Peripheral blood film.
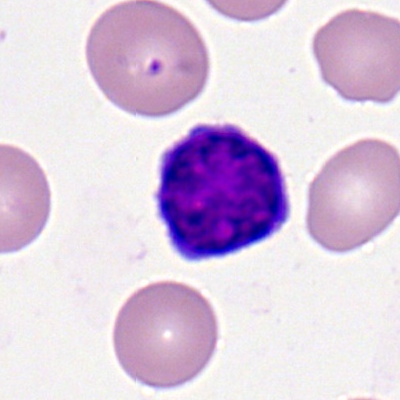

Showing a lymphocyte.